Bone marrow smear: 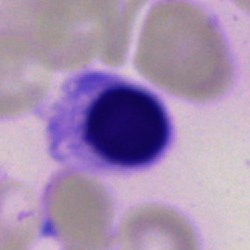
Artefact.